Field centered on one cell. Pappenheim-stained. Bone marrow smear: 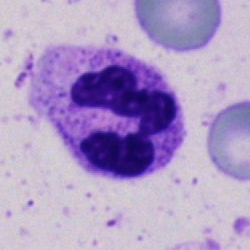
Polymorphonuclear neutrophil.